Peripheral blood smear — 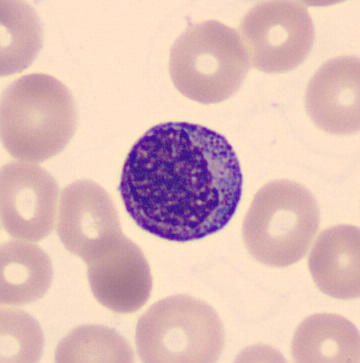
Morphology → myelocyte.